Pappenheim-stained; bone marrow aspirate smear
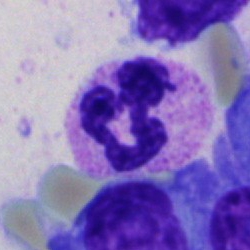Specimen: bone marrow smear.
Cell: polymorphonuclear neutrophil.
Lineage: myeloid.